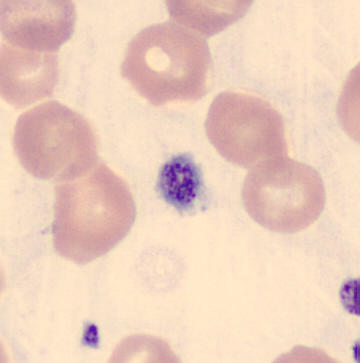 The morphological class is platelet. Automated cell imaging (CellaVision DM96). Peripheral blood smear. Image size 360×363.